Bone marrow smear: 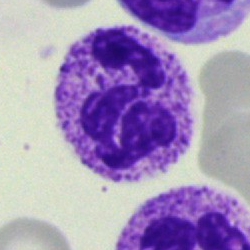
Q: What is the morphological classification of this cell?
A: It is a neutrophil (segmented).